Bone marrow aspirate smear:
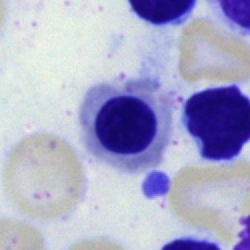
Q: What is the morphological classification of this cell?
A: Normoblast.